Bone marrow aspirate smear. Cropped around one cell. May-Grünwald-Giemsa/Pappenheim stain — 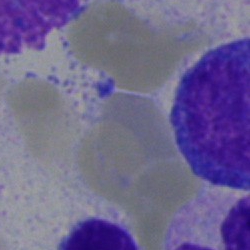
Specimen: bone marrow aspirate smear.
Classification: unidentifiable cell.